Single-cell crop. Bone marrow aspirate smear — 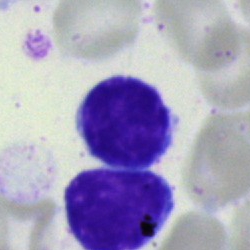 Q: What is shown here?
A: A lymphocyte.